40× objective, oil immersion; Pappenheim-stained; bone marrow smear: 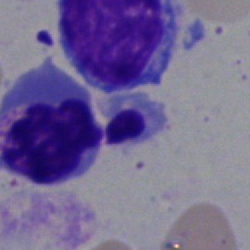{"cell_type": "nucleated red cell", "lineage": "erythroid"}